Bone marrow smear; brightfield microscopy, 40× oil immersion
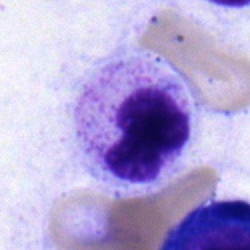

{"cell_type": "neutrophil (segmented)"}